Bone marrow smear: 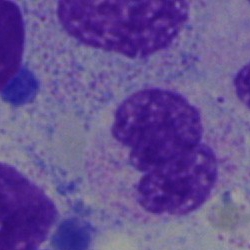{"cell_type": "metamyelocyte", "lineage": "myeloid"}